Bone marrow aspirate smear.
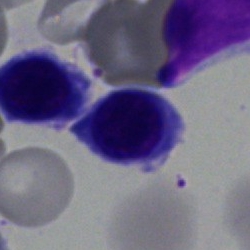A normoblast.